Bone marrow aspirate smear
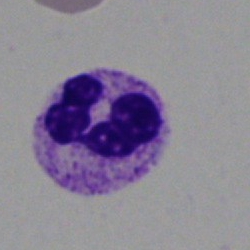Neutrophil (segmented).